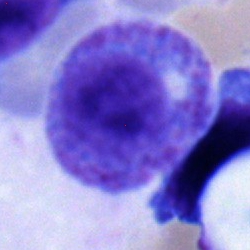
Classification = myelocyte.